MGG-stained. 250 by 250 pixels. Bone marrow aspirate smear — 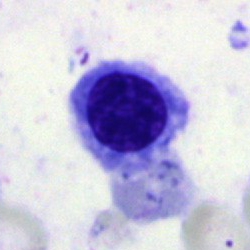 The classification is nucleated red cell.